Bone marrow smear:
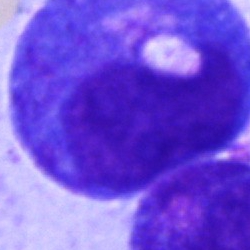

Impression — progranulocyte.